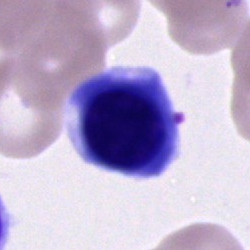

This is a normoblast.